Bone marrow smear:
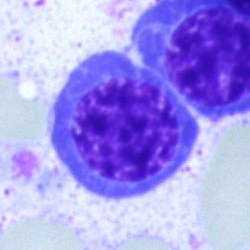

Cell type = nucleated red cell.